Peripheral blood smear; 100× oil immersion, 14.14 px/µm: 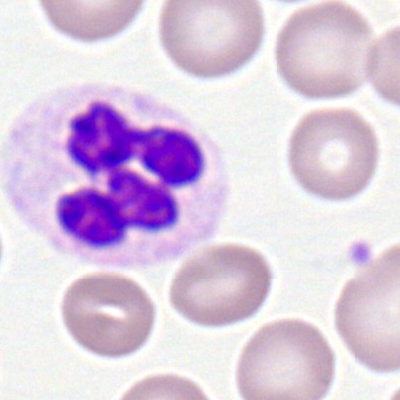Showing a neutrophil (segmented).